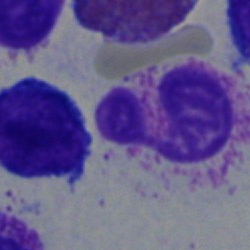
Specimen: bone marrow smear.
Classification: segmented neutrophil.
Lineage: myeloid.